40× objective, oil immersion. Bone marrow smear. Field centered on one cell
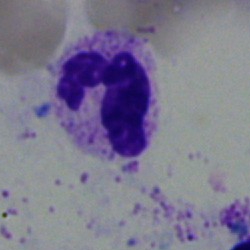

The cell shown is a neutrophil (segmented).